Peripheral blood smear · May Grünwald-Giemsa stain — 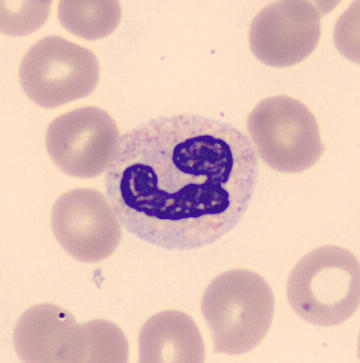This is a segmented neutrophil.